Peripheral blood film; imaged on a CellaVision DM96 analyser.
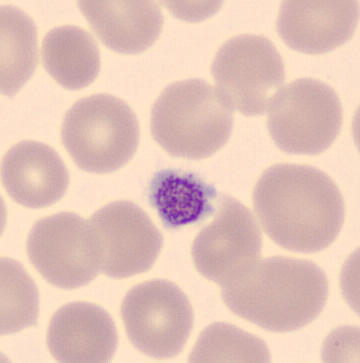 Q: What is shown here?
A: It is a platelet.